Single-cell crop. Bone marrow aspirate smear. Brightfield, 40× oil-immersion objective.
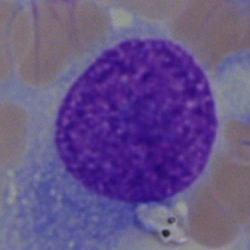
Impression → blast cell.